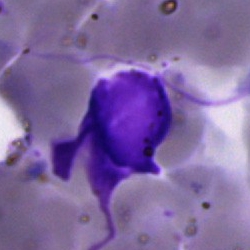
The cell shown is an artefact.